Bone marrow smear. 250 by 250 pixels
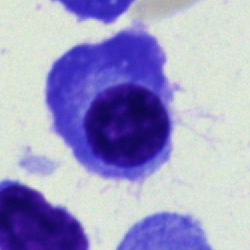{"cell_type": "plasma cell"}